Pappenheim-stained. Single-cell crop. Bone marrow smear.
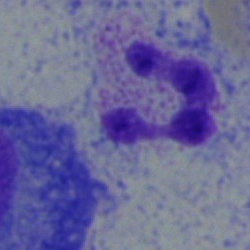Cell: segmented neutrophil.